Bone marrow aspirate smear; field centered on one cell
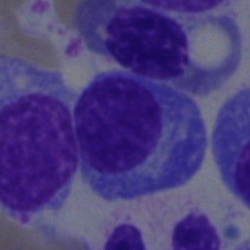 Morphological class — plasma cell.